Romanowsky stain; peripheral blood film — 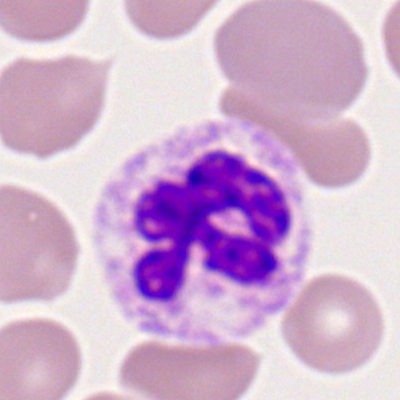
Cell — segmented neutrophil.